Bone marrow smear:
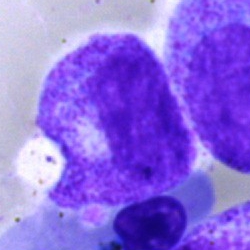{"cell_type": "myelocyte", "lineage": "myeloid"}